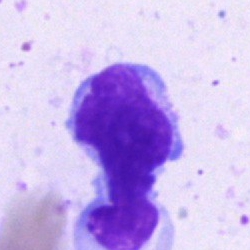 Classification = artefact.